Single-cell crop. Brightfield, 40× oil-immersion objective. Bone marrow smear: 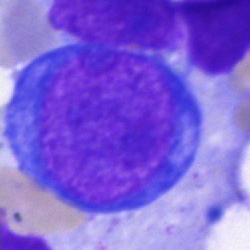Specimen: bone marrow aspirate smear.
Cell: pronormoblast.
Lineage: erythroid.